360×363 px; cell of interest centered in the field; peripheral blood film: 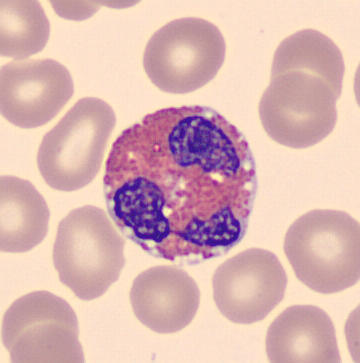Specimen: peripheral blood smear.
Cell type: eosinophilic granulocyte.
Lineage: myeloid.